Bone marrow aspirate smear
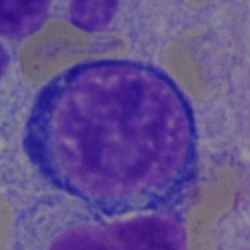 Impression → pronormoblast.